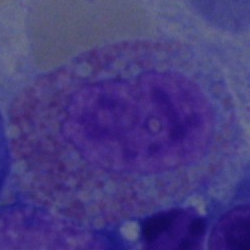 Cell = eosinophilic granulocyte.